Bone marrow smear · May-Grünwald-Giemsa stain
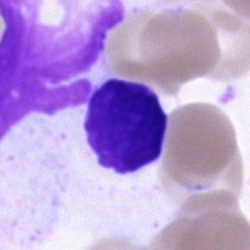
Specimen: bone marrow aspirate smear.
Morphological class: artefact.